Peripheral blood smear; 400×400 px; single-cell crop
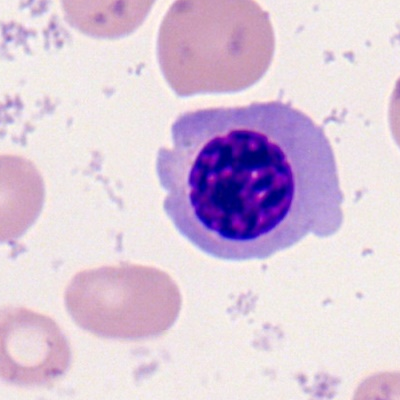
Cell type: normoblast.